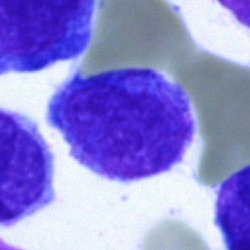

Morphology → blast cell.